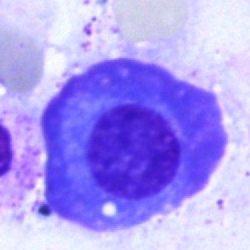 Morphology consistent with a plasma cell.